250×250. Bone marrow smear — 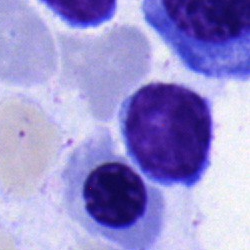

Showing a lymphocyte.